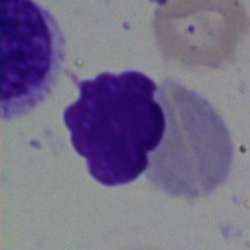
Artefact.